Bone marrow aspirate smear:
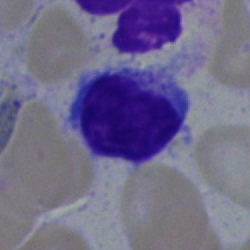Cell type: lymphocyte.